Bone marrow aspirate smear · 250×250 · cell of interest centered in the field: 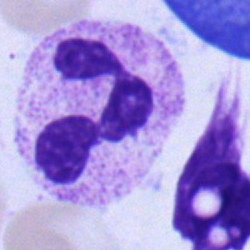Classification = polymorphonuclear neutrophil.